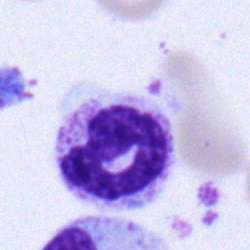
Cell: polymorphonuclear neutrophil.